Bone marrow aspirate smear
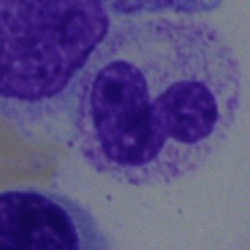 This is a band neutrophil.